Bone marrow aspirate smear; Pappenheim-stained
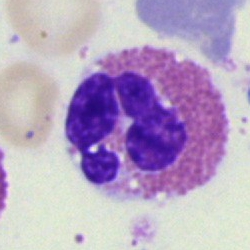Cell at the center identified as a basophil.